100× objective, oil immersion; peripheral blood film; Romanowsky-stained
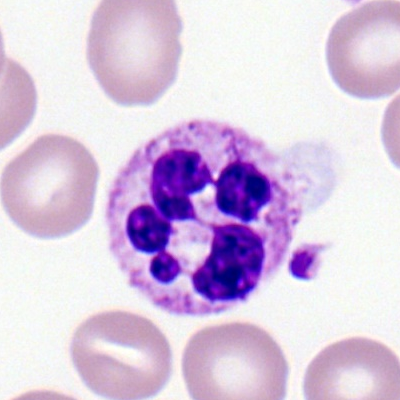Showing a polymorphonuclear neutrophil.